May-Grünwald-Giemsa stain; bone marrow smear; field centered on one cell
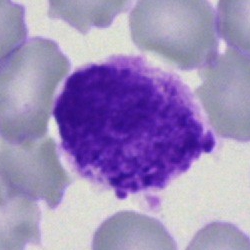

Showing an artifact.